Bone marrow smear · 250×250 px · Pappenheim-stained.
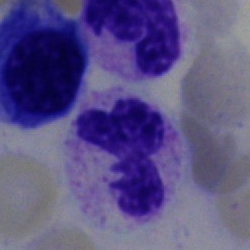Segmented neutrophil.